Brightfield, 40× oil-immersion objective; bone marrow smear:
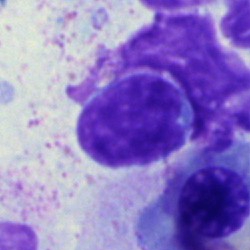

Q: What cell is this?
A: It is a lymphocyte.